Field centered on one cell; 250×250 px; bone marrow aspirate smear: 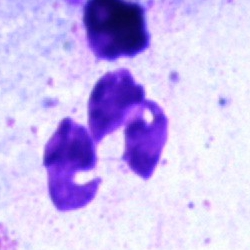
Morphology consistent with a polymorphonuclear neutrophil.